Peripheral blood film:
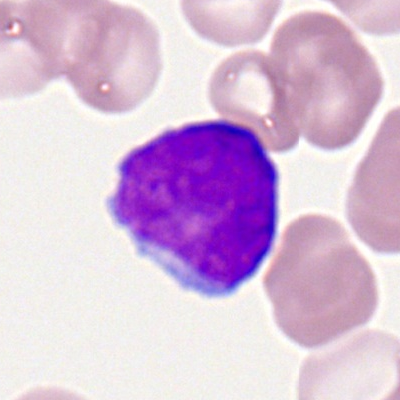 Q: What is the morphological classification of this cell?
A: It is a myeloid blast.